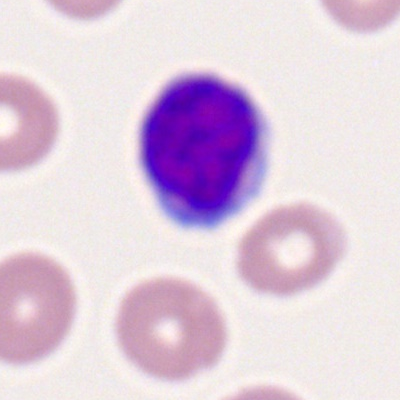

Q: What cell is this?
A: It is a lymphocyte.